Bone marrow smear
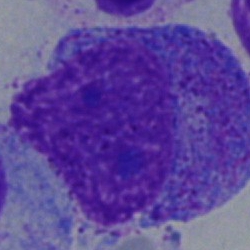

Specimen: bone marrow aspirate smear.
Classification: promyelocyte.